Bone marrow aspirate smear · cropped around one cell
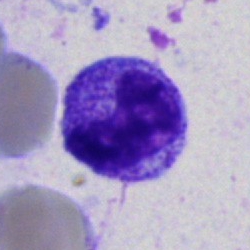 Specimen: bone marrow smear.
Classification: band neutrophil.
Lineage: myeloid.